Bone marrow aspirate smear — 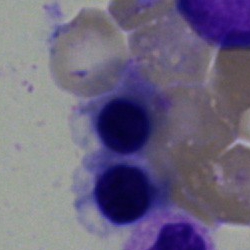

Q: What is shown here?
A: It is a normoblast.